May-Grünwald-Giemsa/Pappenheim stain · 250×250 px · bone marrow aspirate smear.
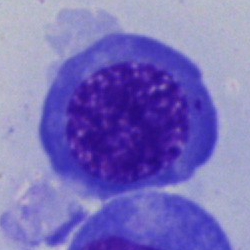

Cell type = nucleated red cell.